Bone marrow smear. Image size 250×250
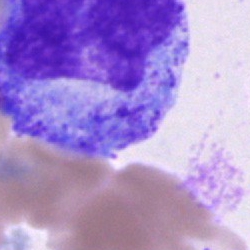
Progranulocyte.